Bone marrow smear — 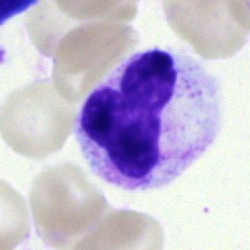
{"cell_type": "neutrophil (segmented)", "lineage": "myeloid"}